Bone marrow aspirate smear:
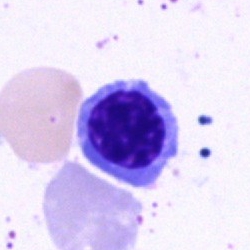
Morphology consistent with a nucleated red blood cell.